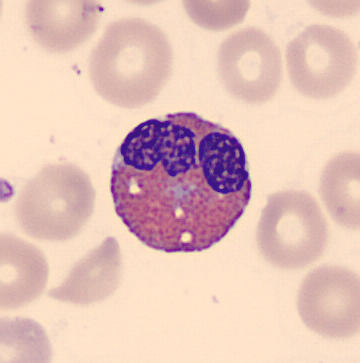Q: Which cell type is shown here?
A: An eosinophil.
Image: Cropped around one cell. Peripheral blood film.